Bone marrow aspirate smear: 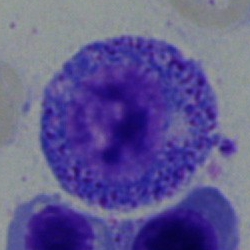Morphological class — promyelocyte.